Bone marrow aspirate smear. 250 by 250 pixels. Field centered on one cell
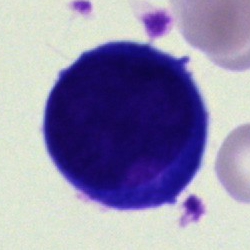A nucleated red cell.